May-Grünwald-Giemsa stain. 40× objective, oil immersion. Bone marrow smear:
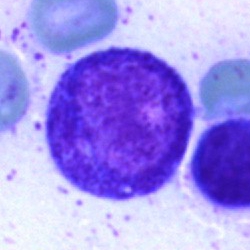Cell at the center identified as a promyelocyte.